Bone marrow aspirate smear · brightfield microscopy, 40× oil immersion · 250 by 250 pixels.
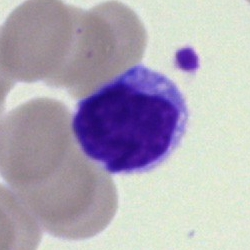

Cell at the center identified as a lymphocyte.